Bone marrow smear.
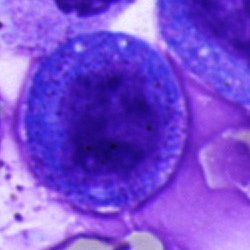Specimen: bone marrow smear.
Morphological class: promyelocyte.
Lineage: myeloid.